May-Grünwald-Giemsa/Pappenheim stain · 40× oil immersion · bone marrow smear:
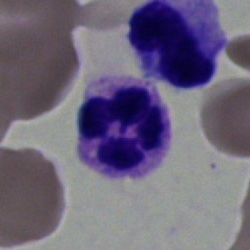

Q: What type of cell is this?
A: Polymorphonuclear neutrophil.